Bone marrow aspirate smear.
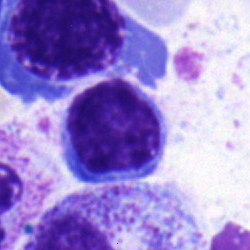
Specimen: bone marrow aspirate smear.
Morphological class: lymphocyte.
Lineage: lymphoid.